Peripheral blood film:
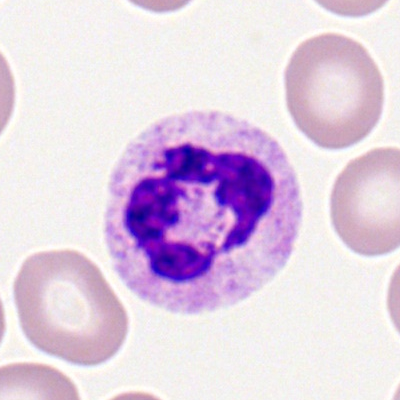 {"cell_type": "polymorphonuclear neutrophil", "lineage": "myeloid"}